MGG-stained. 250×250 px. Bone marrow smear: 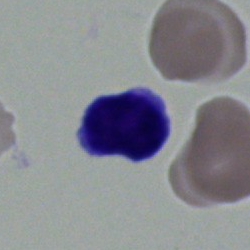

Morphology → lymphocyte.